Bone marrow aspirate smear; MGG-stained:
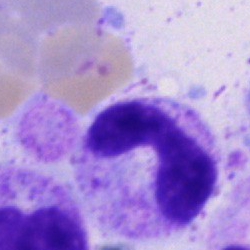Q: What cell is this?
A: It is a band-form neutrophil.